250×250 px; bone marrow smear.
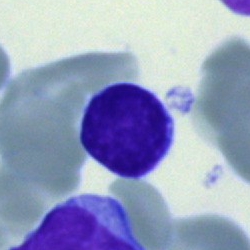
The classification is lymphocyte.